Bone marrow smear. 40× objective, oil immersion:
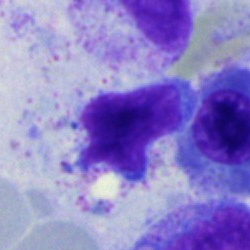
Lymphocyte.